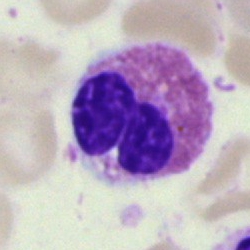

Morphological class: eosinophil.